250×250; bone marrow aspirate smear; Pappenheim-stained.
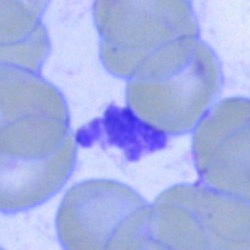 Cell type — artifact.